100× objective, oil immersion. Single-cell crop. Peripheral blood film — 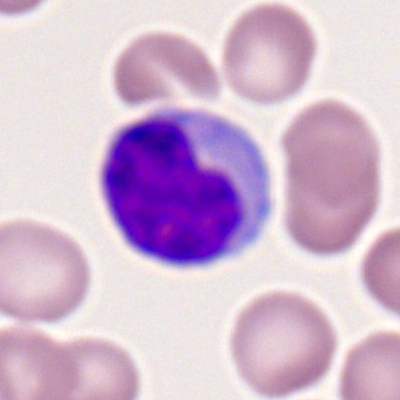
Cell = typical lymphocyte.